Peripheral blood smear
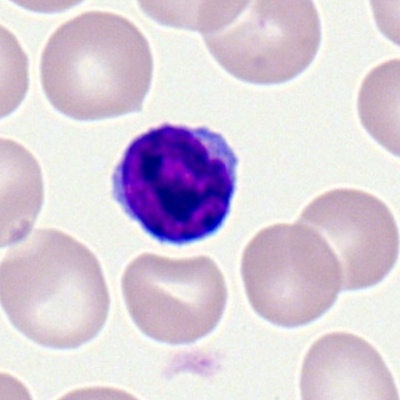

Impression → typical lymphocyte.